Bone marrow smear.
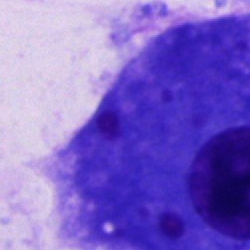
Morphology → cell not matching the other categories.